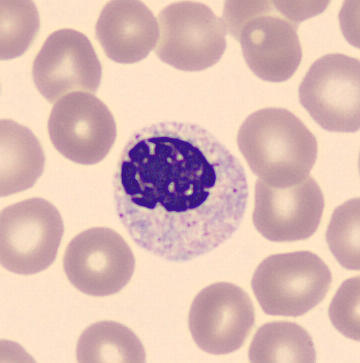The classification is myelocyte. Preparation: Peripheral blood smear.